Bone marrow aspirate smear
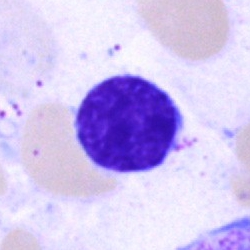
Cell = lymphocyte.